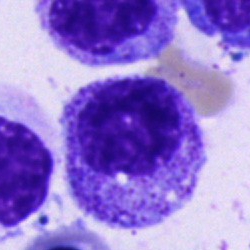

Cell type: progranulocyte.